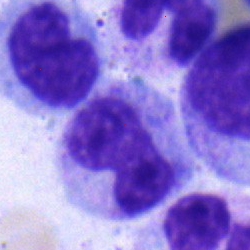
Impression — stab cell.